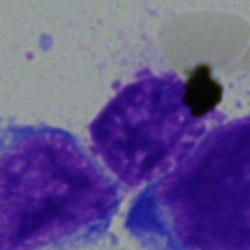

Morphological class: blast cell.